Bone marrow smear. Field centered on one cell. 250×250: 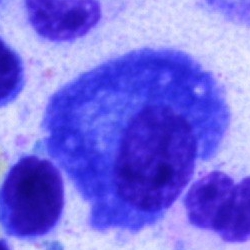

Cell type — plasmacyte.